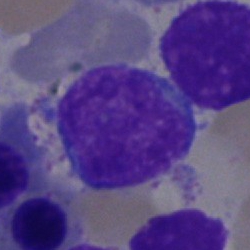

Cell type = lymphocyte.